Cropped around one cell · bone marrow smear: 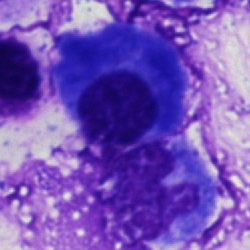Morphological class: plasma cell.